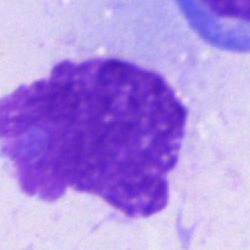 Cell = artifact.